250×250 · bone marrow smear
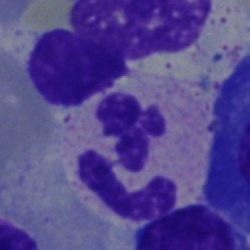 Cell type = segmented neutrophil.